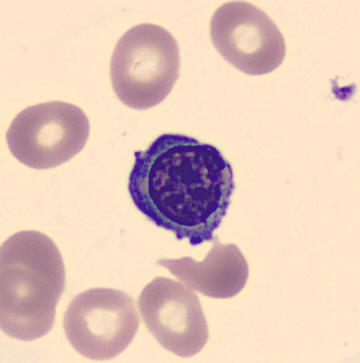 Morphological class — nucleated red cell.
Peripheral blood smear.